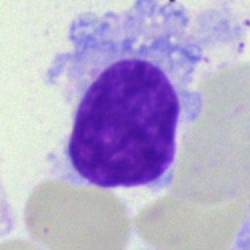 Specimen: bone marrow smear.
Cell type: hairy cell.